May-Grünwald-Giemsa/Pappenheim stain; bone marrow aspirate smear:
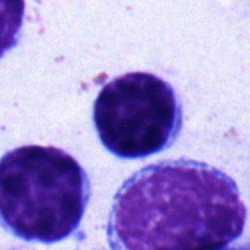

{"cell_type": "lymphocyte", "lineage": "lymphoid"}